Bone marrow smear: 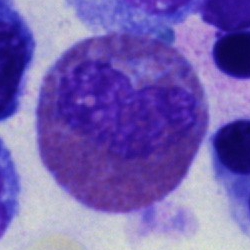Cell at the center identified as an eosinophilic granulocyte.